Bone marrow aspirate smear.
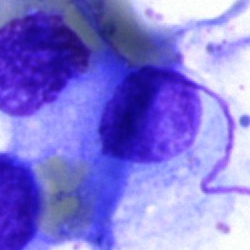 Q: What is shown here?
A: This is an artifact.